Bone marrow smear:
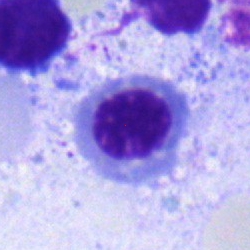 Q: What is the morphological classification of this cell?
A: It is a nucleated red cell.